250×250 px; field centered on one cell; bone marrow smear:
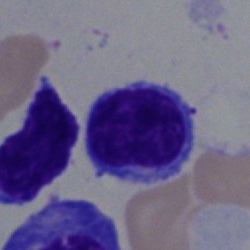 Lymphocyte.